Bone marrow aspirate smear.
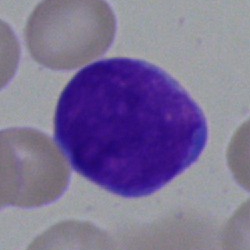

The cell is blast.